Peripheral blood smear; Romanowsky-stained
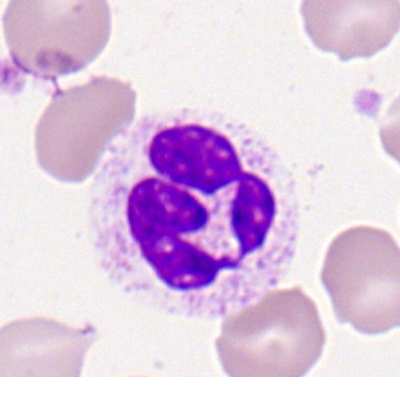 Neutrophil (segmented).